Bone marrow smear: 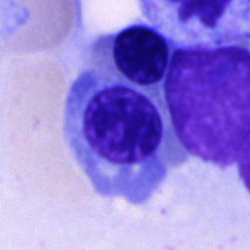

Specimen: bone marrow aspirate smear.
Classification: nucleated red cell.
Lineage: erythroid.